Bone marrow smear.
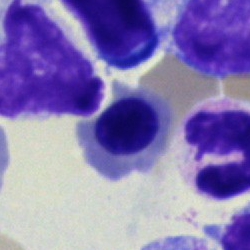

The morphological class is nucleated red cell.